Bone marrow smear · single-cell crop: 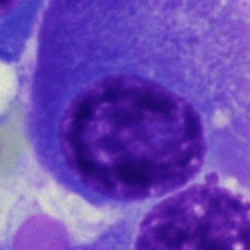

Specimen: bone marrow aspirate smear.
Cell: plasma cell.